Bone marrow aspirate smear:
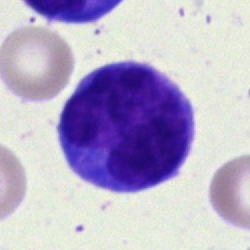
This is a lymphocyte.